Bone marrow aspirate smear: 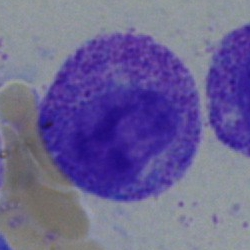
This is a myelocyte.